Bone marrow smear.
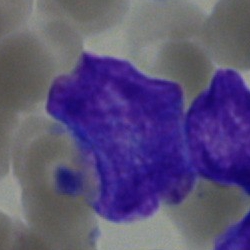
Classification = blast.